Bone marrow aspirate smear:
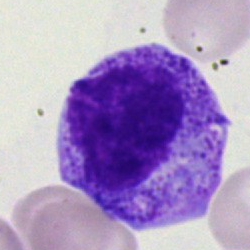 Morphological class = myelocyte.